Bone marrow aspirate smear. MGG-stained.
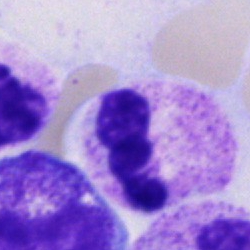
Impression → polymorphonuclear neutrophil.